Bone marrow smear
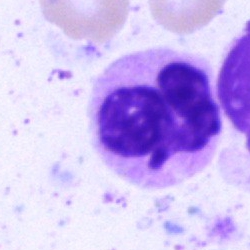Cell type: polymorphonuclear neutrophil.